Bone marrow smear:
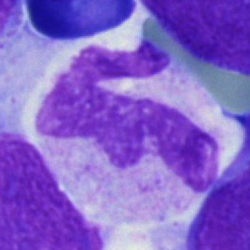The cell type is segmented neutrophil.